Bone marrow smear.
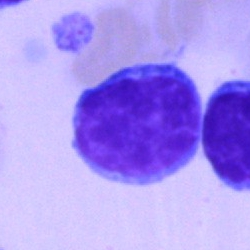

The cell shown is a lymphocyte.